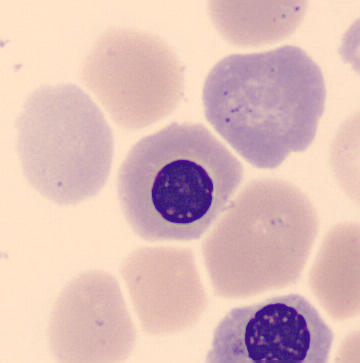Peripheral blood film · May Grünwald-Giemsa stain. Q: What is the morphological classification of this cell?
A: This is a normoblast.